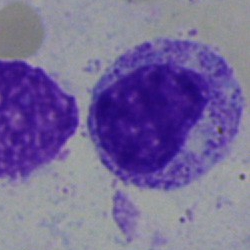Morphology consistent with a myelocyte.